Bone marrow smear.
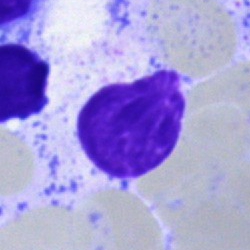

The cell shown is an artefact.